Bone marrow smear:
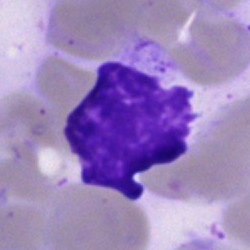 Showing an artefact.